250×250 · bone marrow smear · field centered on one cell.
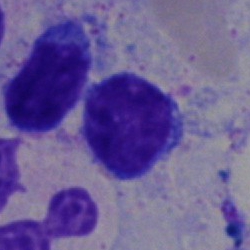

A lymphocyte.